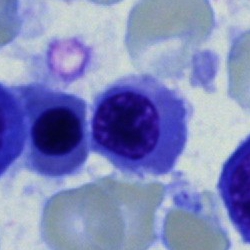

Showing an erythroblast.